Bone marrow smear: 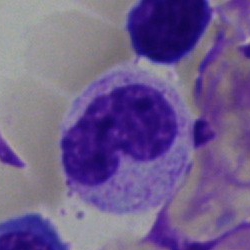

Showing a stab cell.